Bone marrow smear. Pappenheim-stained.
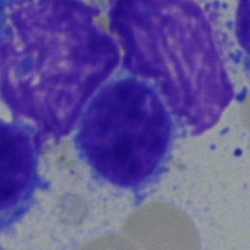
Cell: lymphocyte.